Single-cell crop; bone marrow smear
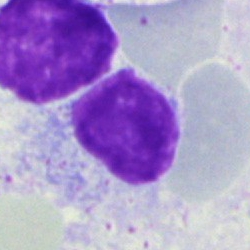
This is an artefact.